Image size 250×250 · bone marrow smear · cell of interest centered in the field
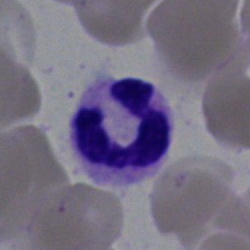 Showing a polymorphonuclear neutrophil.